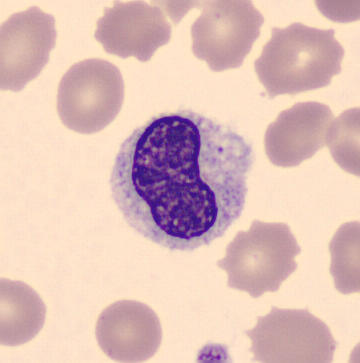
Cell = metamyelocyte.